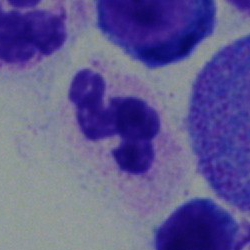

Cell at the center identified as a segmented neutrophil.